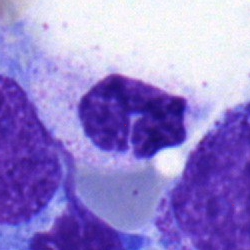
Bone marrow aspirate smear, cell at the center — band-form neutrophil.